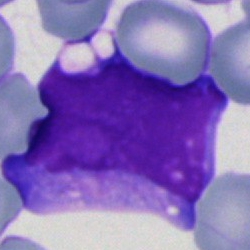The morphological class is blast.